Bone marrow smear; 250 by 250 pixels.
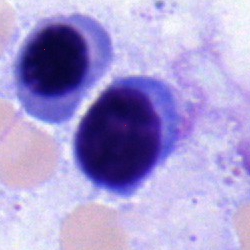 Classification: lymphocyte.